Bone marrow aspirate smear
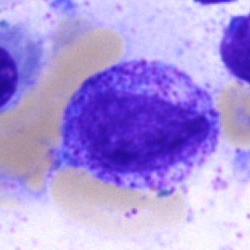 Cell at the center identified as a myelocyte.